Bone marrow smear.
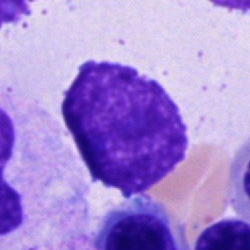The classification is artifact.